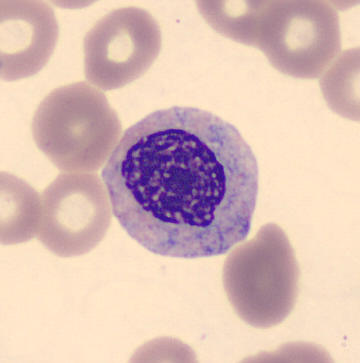 Acquisition: Peripheral blood smear · 360 by 363 pixels.
Impression — myelocyte.